Peripheral blood film.
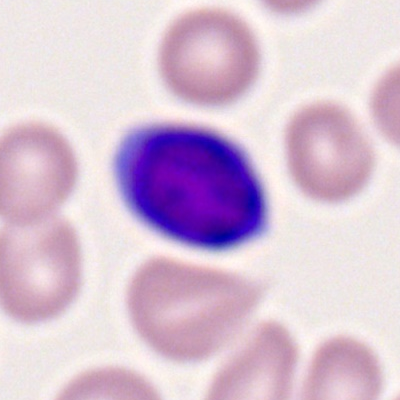 Morphology → typical lymphocyte.